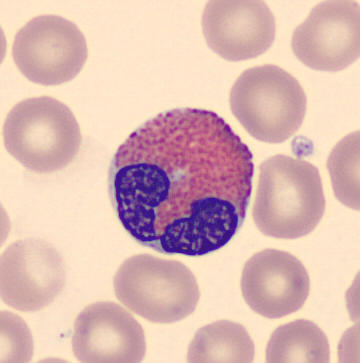 Morphology consistent with an eosinophilic granulocyte.

Image: Peripheral blood film.